Brightfield, 40× oil-immersion objective · Pappenheim-stained · bone marrow aspirate smear
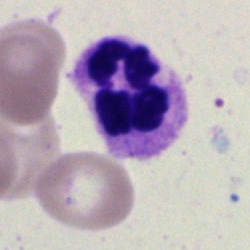
The cell type is segmented neutrophil.